Bone marrow smear:
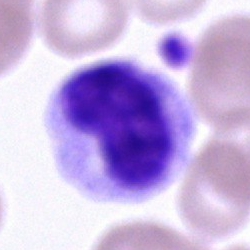 Showing an unidentifiable cell.